Image size 250×250; bone marrow aspirate smear
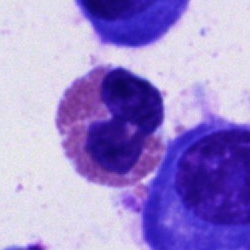The cell type is eosinophil.